Romanowsky-type stain; peripheral blood film:
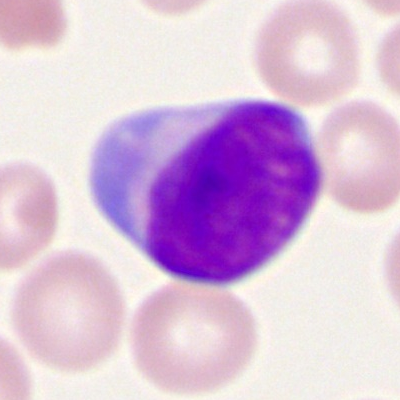The cell shown is a myeloid blast.